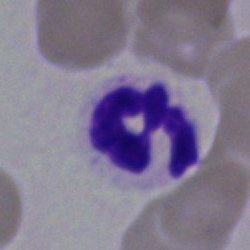 Single-cell crop from a bone marrow smear: segmented neutrophil.